Bone marrow smear — 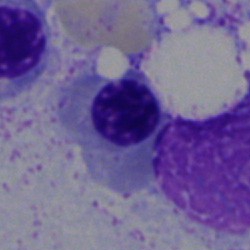

Morphology consistent with an erythroblast.